Bone marrow smear · 40× oil immersion: 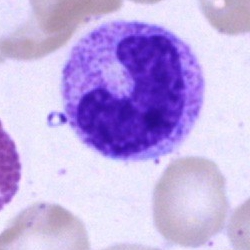Cell — stab cell.